Bone marrow aspirate smear. Pappenheim-stained:
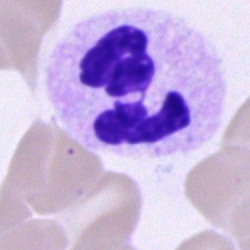Showing a segmented neutrophil.